Bone marrow aspirate smear
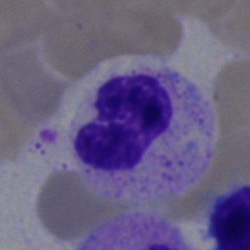 {"cell_type": "neutrophil (segmented)", "lineage": "myeloid"}